250 by 250 pixels; bone marrow aspirate smear:
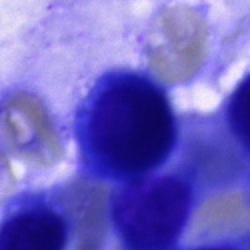 Morphological class — artefact.